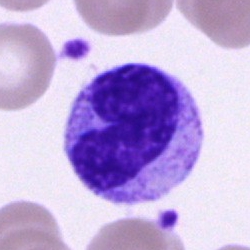 The cell shown is a band-form neutrophil.